Bone marrow aspirate smear; Pappenheim-stained — 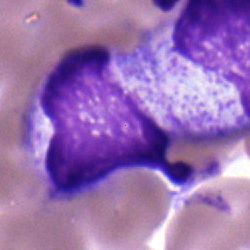
Neutrophil (segmented).